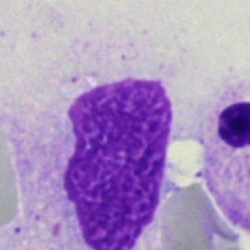This is an artefact.